Bone marrow aspirate smear — 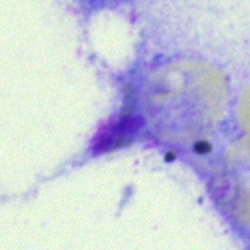
This is an artefact.